Pappenheim-stained; bone marrow smear: 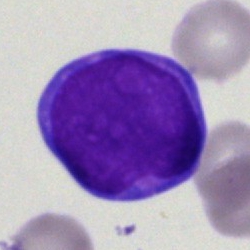
{"cell_type": "blast"}